Bone marrow smear · cell of interest centered in the field — 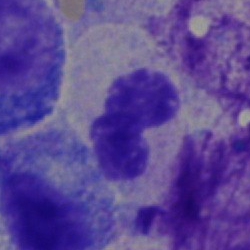 Specimen: bone marrow aspirate smear.
Morphological class: polymorphonuclear neutrophil.